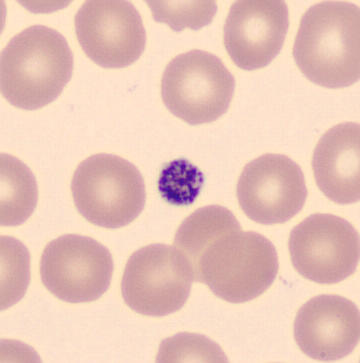
Automated cell imaging (CellaVision DM96) · peripheral blood smear.

Showing a platelet (thrombocyte).